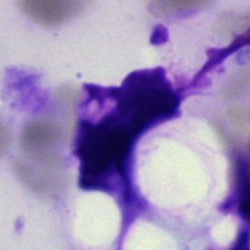

An artifact.